Bone marrow smear. Cropped around one cell. May-Grünwald-Giemsa/Pappenheim stain:
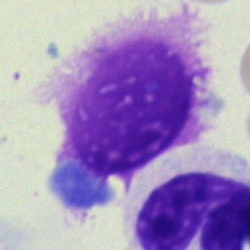
Showing an artefact.